Bone marrow smear: 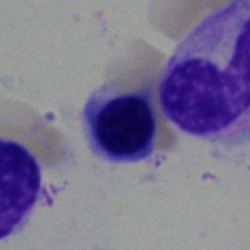
Morphology → erythroblast.